Single-cell crop · 40× objective, oil immersion · bone marrow smear: 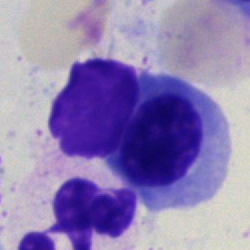
Morphology consistent with an erythroblast.